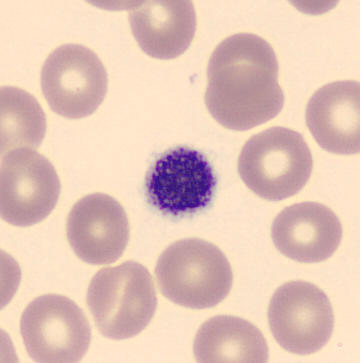Specimen: peripheral blood film.
Cell type: platelet.